Bone marrow smear · Pappenheim-stained · field centered on one cell
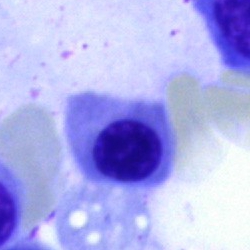

Q: What type of cell is this?
A: It is a nucleated red cell.